Image size 250×250; bone marrow aspirate smear; May-Grünwald-Giemsa stain:
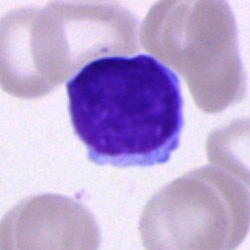

Impression → lymphocyte.